Bone marrow aspirate smear · May-Grünwald-Giemsa stain · cropped around one cell: 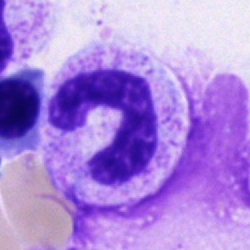

Showing a band neutrophil.